Peripheral blood smear: 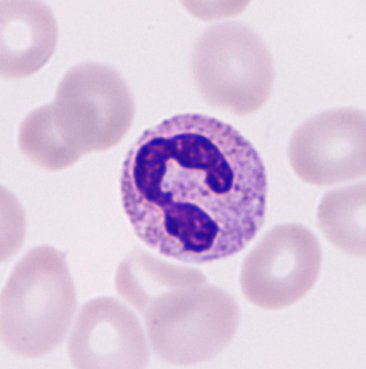
Specimen: peripheral blood film.
Classification: neutrophilic granulocyte.
Lineage: myeloid.